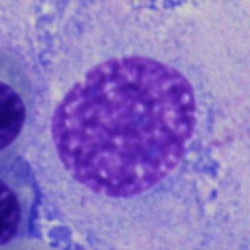Bone marrow aspirate smear, cell at the center — artefact.